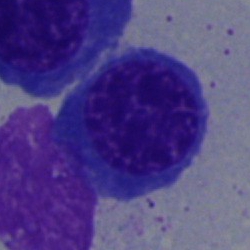
Cell type: erythroblast.